40× oil immersion; bone marrow smear:
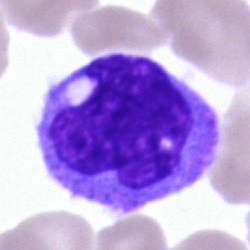Morphological class = monocyte.